40× oil immersion · bone marrow aspirate smear — 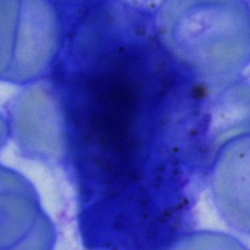

Morphological class: unidentifiable cell.